Bone marrow aspirate smear — 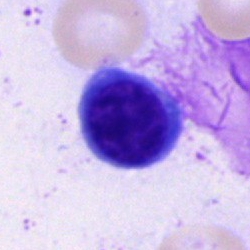

Lymphocyte.